Bone marrow aspirate smear: 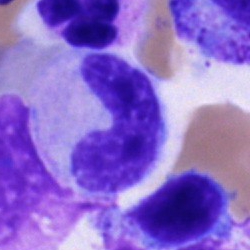

The cell is neutrophil (band).